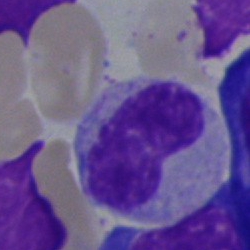
Morphology consistent with a stab cell.